Bone marrow aspirate smear — 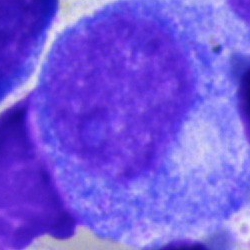Q: What cell is this?
A: Progranulocyte.